Bone marrow aspirate smear. Cropped around one cell — 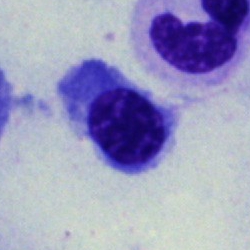

{"cell_type": "nucleated red cell", "lineage": "erythroid"}